Peripheral blood smear:
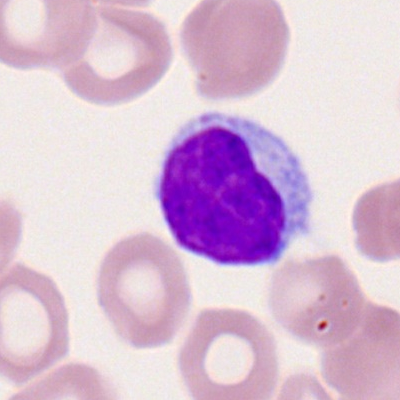Q: Which cell type is shown here?
A: It is a lymphocyte.